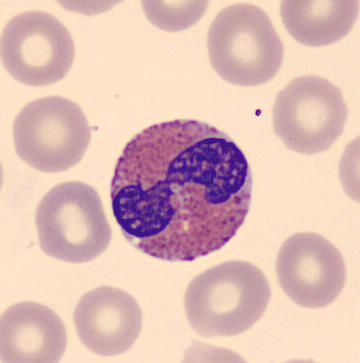 Cell type — eosinophil.